Bone marrow aspirate smear
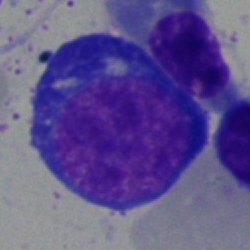
Specimen: bone marrow aspirate smear.
Cell: erythroblast.
Lineage: erythroid.